Bone marrow aspirate smear · Pappenheim-stained: 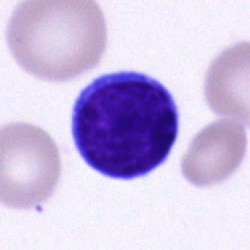
The cell shown is a lymphocyte.